400×400 px · peripheral blood smear: 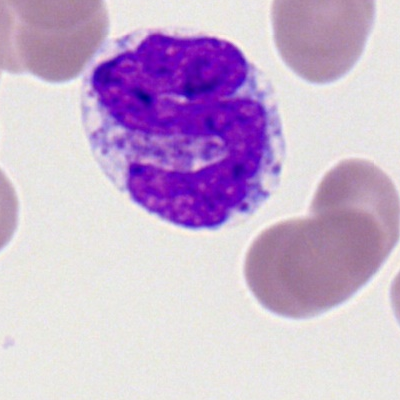Q: What is shown here?
A: A monocyte.